May-Grünwald-Giemsa stain · bone marrow smear · field centered on one cell: 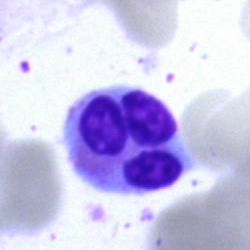

A neutrophil (segmented).